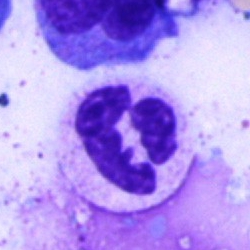

Morphological class = polymorphonuclear neutrophil.